Bone marrow smear; image size 250×250: 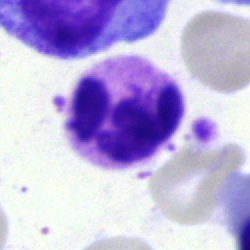
Classification — polymorphonuclear neutrophil.